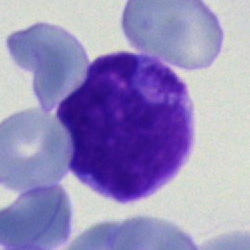

Impression — blast.